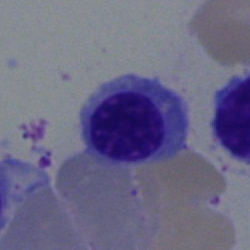

Cell type: nucleated red blood cell.